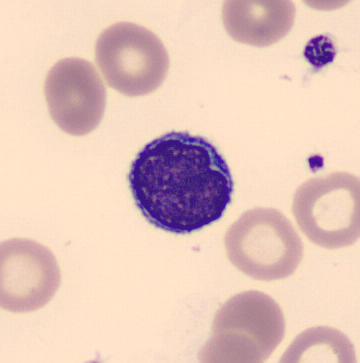 Morphological class: lymphocyte.